Bone marrow smear:
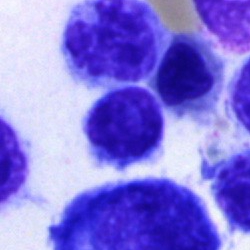

A lymphocyte.